Peripheral blood smear:
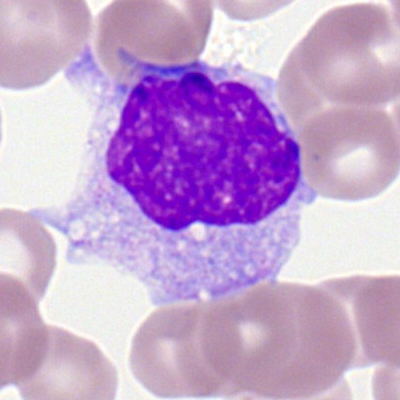Showing a monocyte.